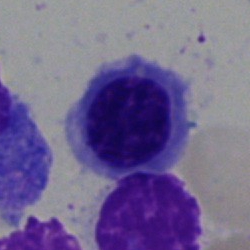Impression → nucleated red cell.